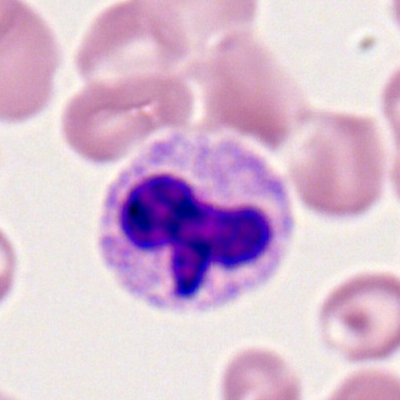 {"cell_type": "neutrophil (segmented)", "lineage": "myeloid"}